Bone marrow smear.
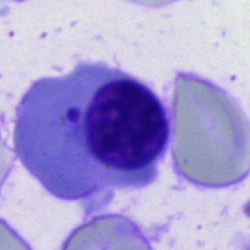
Morphology — nucleated red blood cell.